Bone marrow aspirate smear.
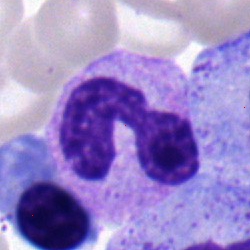

Q: What type of cell is this?
A: It is a neutrophil (band).